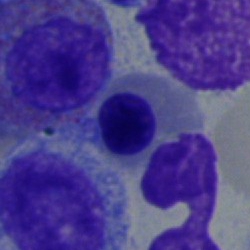

Classification — nucleated red blood cell.